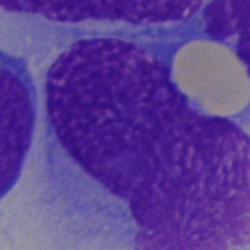

Cell at the center identified as an artefact.